Bone marrow smear — 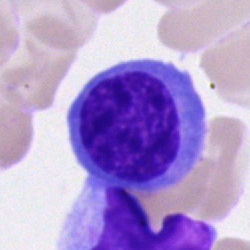Morphology consistent with a normoblast.